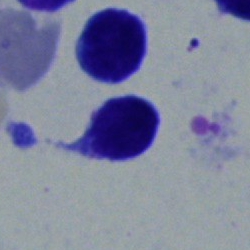Cell type = lymphocyte.